Peripheral blood smear — 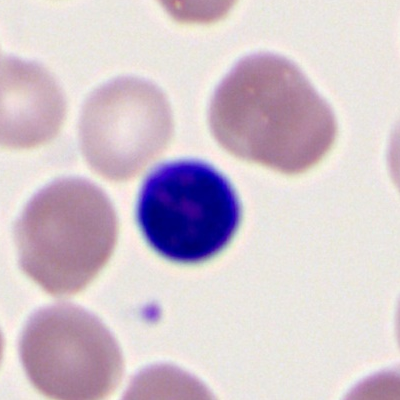 A typical lymphocyte.